Bone marrow aspirate smear; image size 250×250.
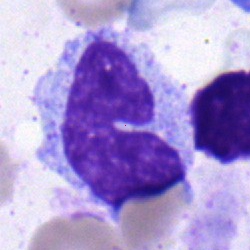Cell type — metamyelocyte.